250 by 250 pixels · bone marrow aspirate smear: 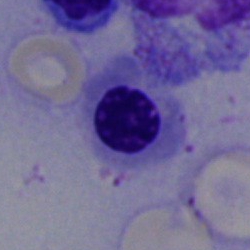

Showing a nucleated red blood cell.